250 by 250 pixels. Bone marrow aspirate smear — 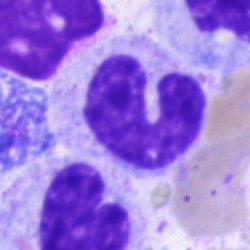The morphological class is stab cell.